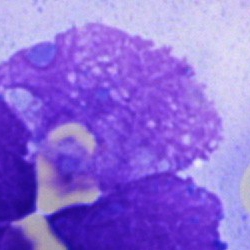 This is an artifact.